Bone marrow aspirate smear — 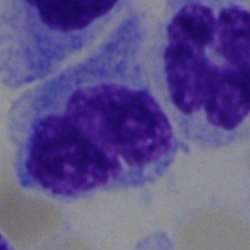
Hairy cell.